Image size 400×400; peripheral blood smear: 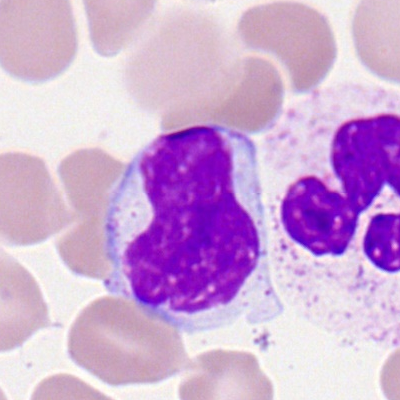

Q: What type of cell is this?
A: Lymphocyte.